Bone marrow aspirate smear; May-Grünwald-Giemsa/Pappenheim stain — 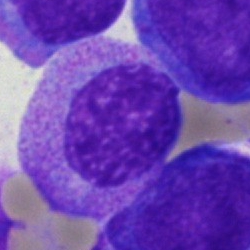
The cell shown is a progranulocyte.